Bone marrow smear · brightfield microscopy, 40× oil immersion: 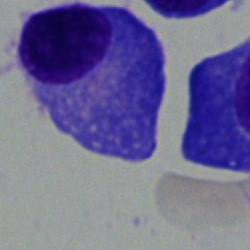Morphological class — plasma cell.